Bone marrow smear — 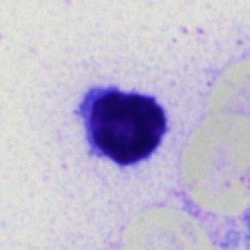
The cell shown is a lymphocyte.